40× objective, oil immersion; bone marrow aspirate smear — 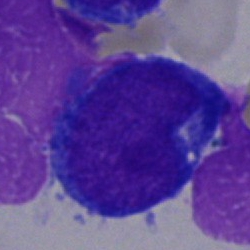 This is a blast cell.